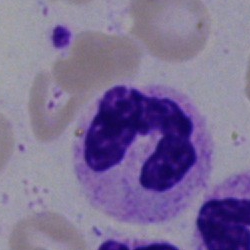
Specimen: bone marrow aspirate smear.
Cell type: neutrophil (segmented).